Cell of interest centered in the field · bone marrow aspirate smear
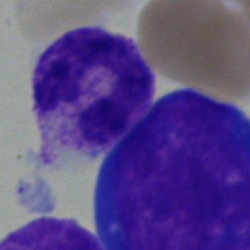 Q: What type of cell is this?
A: Stab cell.